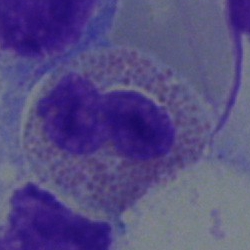 The classification is eosinophil.